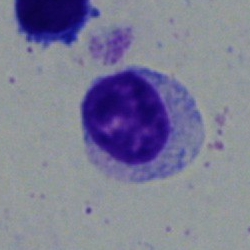 Specimen: bone marrow aspirate smear.
Cell type: myelocyte.
Lineage: myeloid.